Pappenheim-stained · bone marrow smear
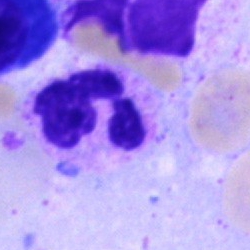
{"cell_type": "segmented neutrophil"}